Bone marrow smear · 250 by 250 pixels: 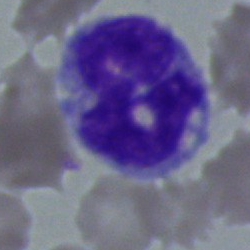Cell type — monocyte.